Bone marrow smear:
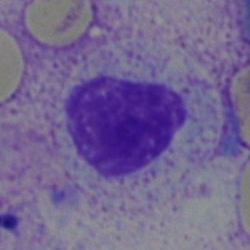This is a myelocyte.